Bone marrow smear · May-Grünwald-Giemsa stain.
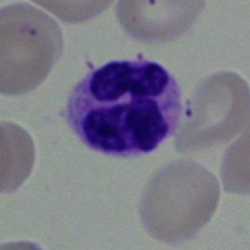Showing a polymorphonuclear neutrophil.